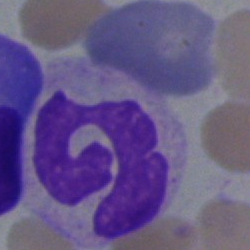 A segmented neutrophil on a bone marrow smear.